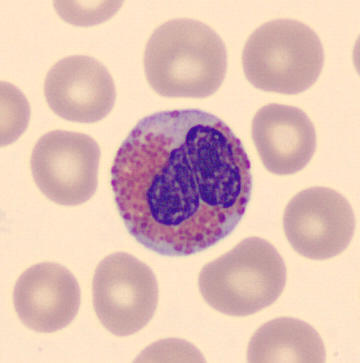Impression → eosinophil.

Single-cell crop · MGG-stained · peripheral blood smear.